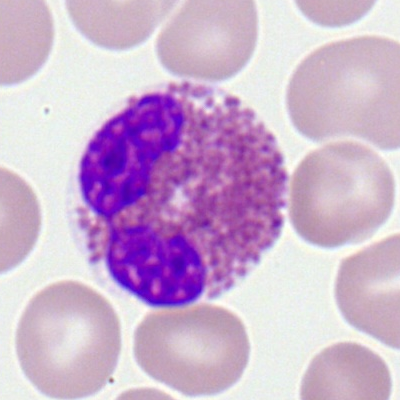

Impression — eosinophil.